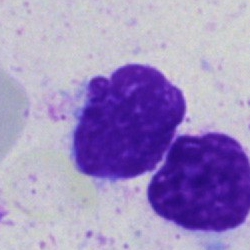Q: What is shown here?
A: An artefact.